MGG-stained; image size 250×250; bone marrow aspirate smear
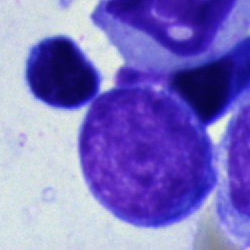

{"cell_type": "blast"}